Bone marrow aspirate smear — 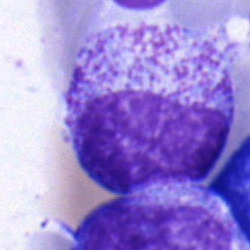
Cell type: myelocyte.